Bone marrow smear
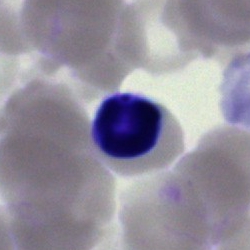
Specimen: bone marrow aspirate smear.
Cell type: lymphocyte.
Lineage: lymphoid.